Bone marrow aspirate smear:
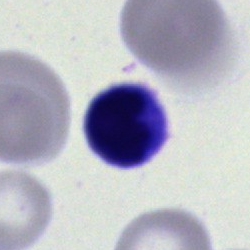
Cell at the center identified as a lymphocyte.